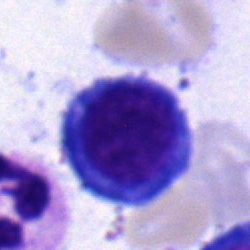

Morphological class — normoblast.